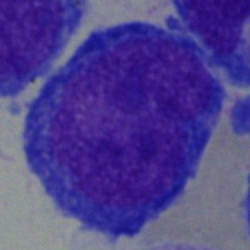 Q: What is shown here?
A: A proerythroblast.